Peripheral blood film: 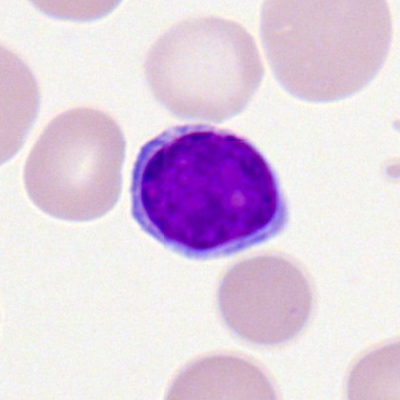 Cell type = typical lymphocyte.